Bone marrow smear: 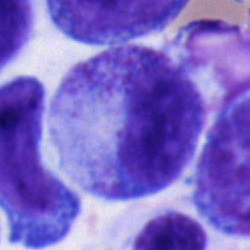

Morphological class = promyelocyte.